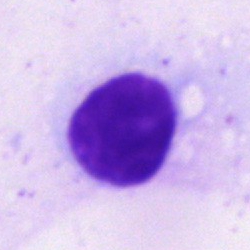 Morphology — artifact.